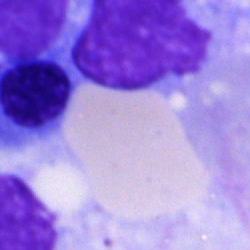Bone marrow smear showing a nucleated red blood cell.